Bone marrow smear — 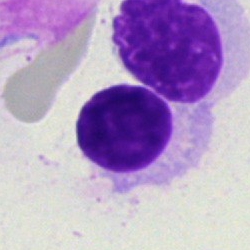

Classification — artifact.